Bone marrow aspirate smear:
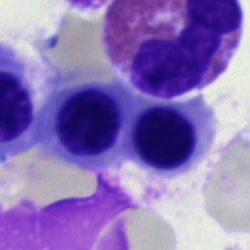

Classification: nucleated red blood cell.